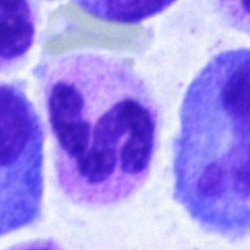

Q: What is shown here?
A: This is a neutrophil (segmented).